Bone marrow aspirate smear; Pappenheim-stained; field centered on one cell: 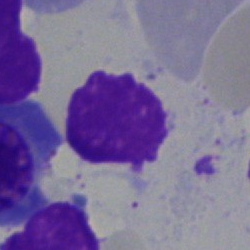

Cell at the center identified as an artefact.